Bone marrow aspirate smear; May-Grünwald-Giemsa/Pappenheim stain.
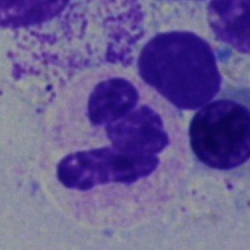Showing a neutrophil (segmented).